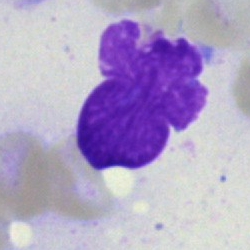
Bone marrow smear showing an artefact.